Bone marrow smear. Image size 250×250: 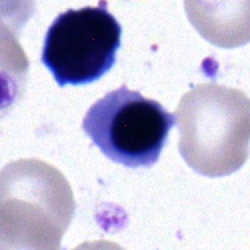

Impression — nucleated red cell.